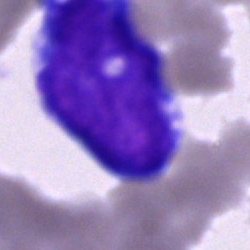Q: What cell is this?
A: It is a blast.